Bone marrow aspirate smear. 250 by 250 pixels — 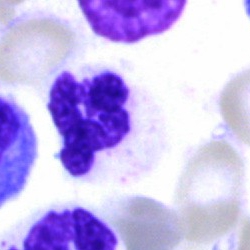This is a polymorphonuclear neutrophil.